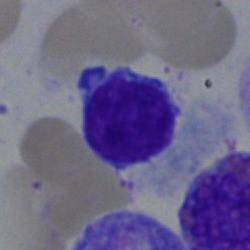Showing a lymphocyte.